Bone marrow smear.
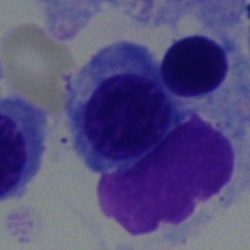 Morphology consistent with a nucleated red blood cell.